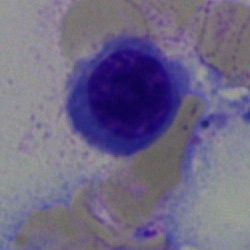 Bone marrow smear showing an erythroblast.